Bone marrow smear:
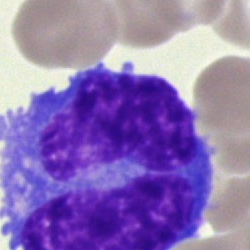

Impression → unidentifiable cell.